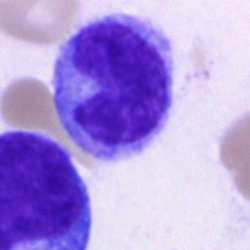A monocyte on a bone marrow smear.